Bone marrow aspirate smear · May-Grünwald-Giemsa/Pappenheim stain — 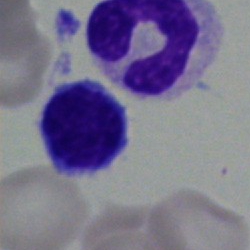
Specimen: bone marrow aspirate smear.
Cell type: lymphocyte.